Brightfield, 40× oil-immersion objective. Bone marrow smear — 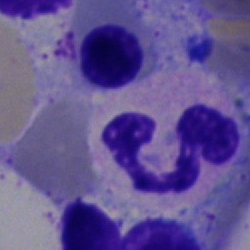

Specimen: bone marrow aspirate smear.
Cell type: neutrophil (segmented).